250×250; 40× objective, oil immersion; bone marrow smear: 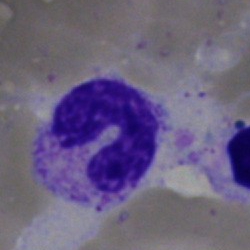

Cell type: stab cell.